Bone marrow smear. 250×250 px. May-Grünwald-Giemsa/Pappenheim stain:
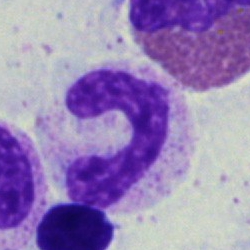 Showing a neutrophil (band).